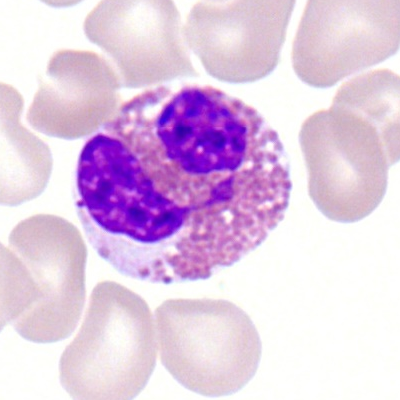Cell: eosinophil.